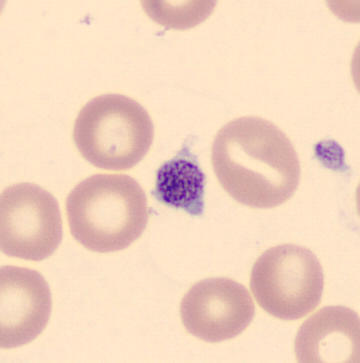Classification = platelet (thrombocyte).